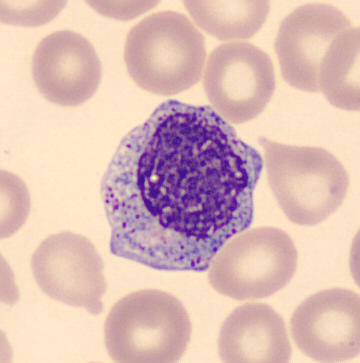
Q: What is this?
A: This is a myelocyte.
Peripheral blood smear.